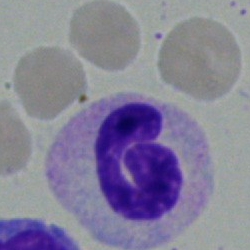Morphological class — neutrophil (segmented).